Bone marrow aspirate smear.
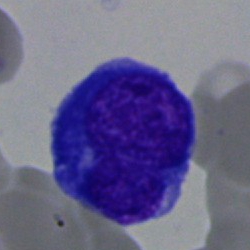The classification is blast.